Peripheral blood film
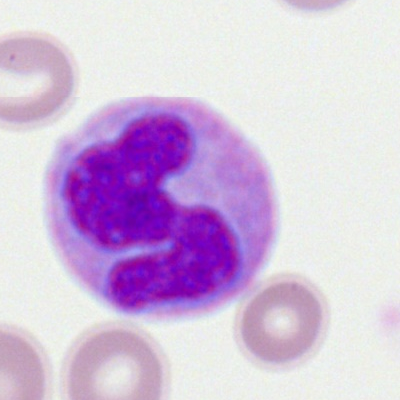Morphological class: monocyte.